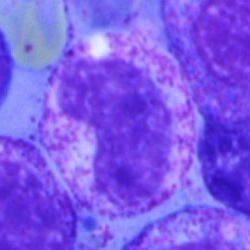The classification is band-form neutrophil.